Bone marrow aspirate smear:
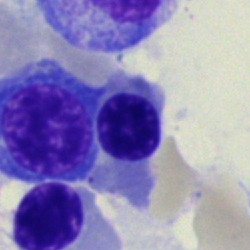
{"cell_type": "nucleated red cell"}